Bone marrow smear. Image size 250×250:
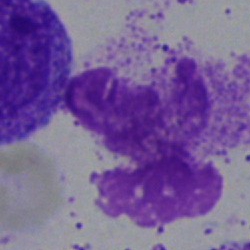 The cell shown is an artifact.